Bone marrow aspirate smear · brightfield, 40× oil-immersion objective: 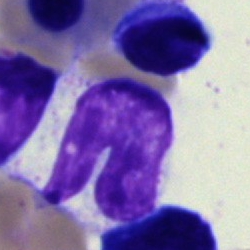Q: What is the morphological classification of this cell?
A: Neutrophil (band).